Brightfield, 40× oil-immersion objective. 250×250 px. Bone marrow aspirate smear:
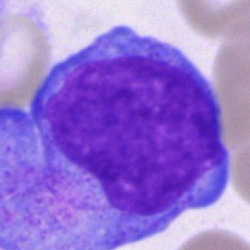The cell is blast.